Bone marrow smear: 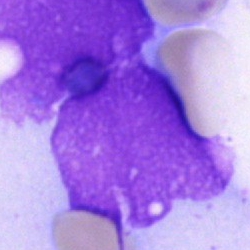{"cell_type": "artifact"}